Peripheral blood film
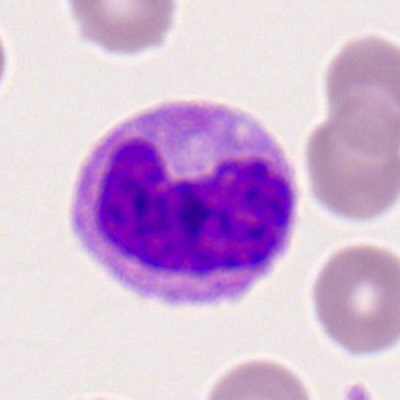 Specimen: peripheral blood film.
Morphological class: monocyte.
Lineage: myeloid.